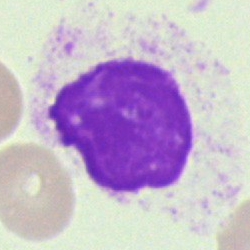
Q: What is shown here?
A: It is an artifact.